May-Grünwald-Giemsa/Pappenheim stain. Bone marrow smear
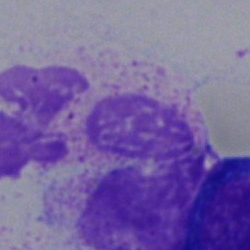 Cell at the center identified as an artefact.